Bone marrow smear · 250 by 250 pixels
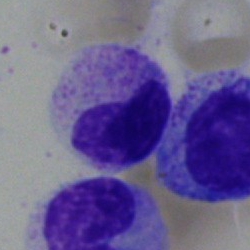
Showing a neutrophil (band).